250×250 · bone marrow smear — 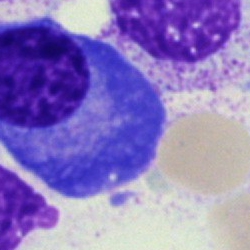

The classification is plasmacyte.